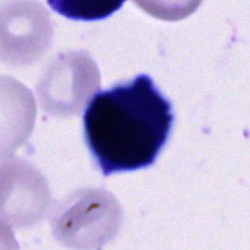Specimen: bone marrow smear.
Cell: unidentifiable cell.